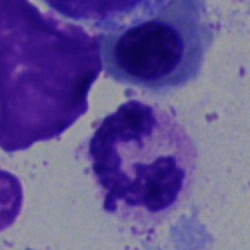Cell type — neutrophil (segmented).